Bone marrow smear; 250 by 250 pixels; 40× objective, oil immersion:
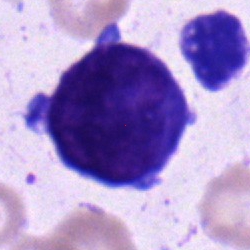The cell shown is a blast.